Bone marrow smear: 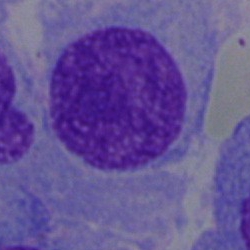
{"cell_type": "plasmacyte", "lineage": "lymphoid"}